Romanowsky-stained. Peripheral blood smear:
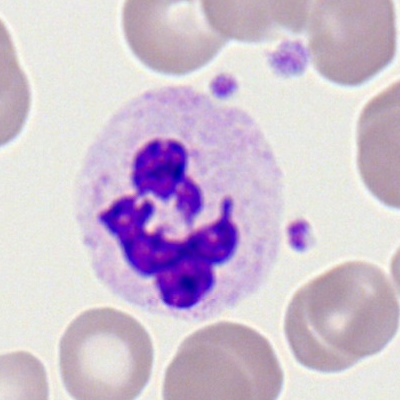

Morphology → neutrophil (segmented).